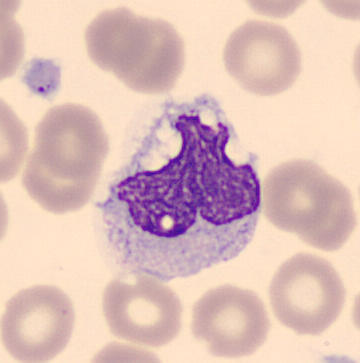Acquisition: Peripheral blood film. May Grünwald-Giemsa stain.

Morphology consistent with a monocyte.